Peripheral blood smear
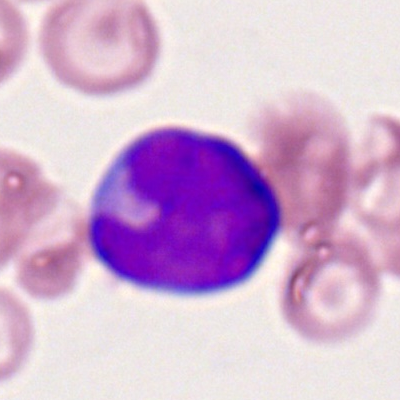

Cell type: myeloid blast.